Bone marrow aspirate smear
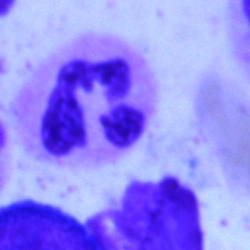 Impression → segmented neutrophil.